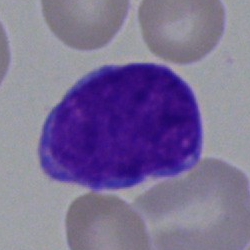Impression — blast cell.